Bone marrow smear.
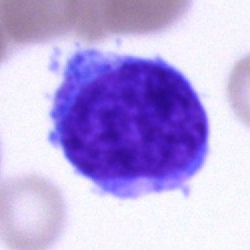

Cell: blast.